Pappenheim-stained · bone marrow smear.
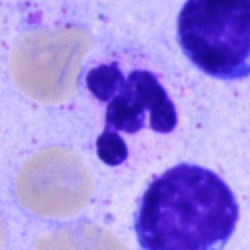 Classification: neutrophil (segmented).